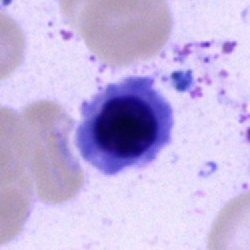Cell type = nucleated red blood cell.